Bone marrow smear: 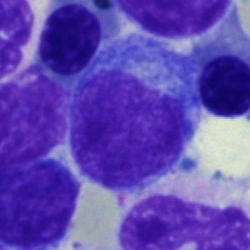

Morphology consistent with a lymphocyte.